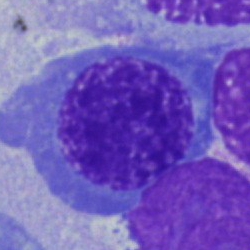

A nucleated red blood cell.